Bone marrow aspirate smear
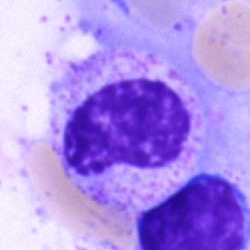 This is a metamyelocyte.